Imaged on a CellaVision DM96 analyser · peripheral blood film
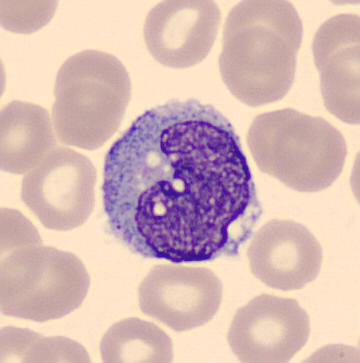

The cell type is monocyte.